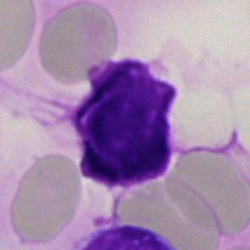 {"cell_type": "artefact"}